Bone marrow aspirate smear — 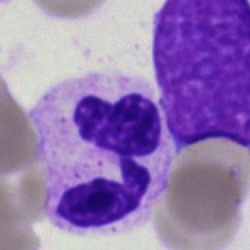Cell — polymorphonuclear neutrophil.